Bone marrow aspirate smear; image size 250×250; field centered on one cell:
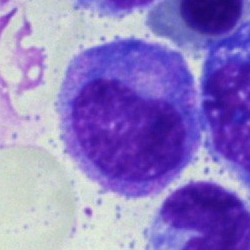 Q: What cell is this?
A: Promyelocyte.